Bone marrow smear
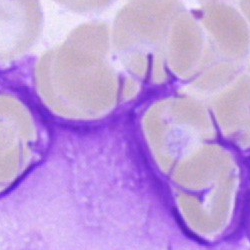Specimen: bone marrow smear.
Cell: artefact.